Bone marrow smear — 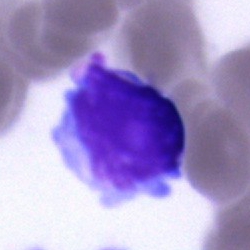
The classification is lymphocyte.